Bone marrow aspirate smear:
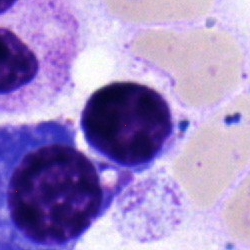

Q: Which cell type is shown here?
A: This is a lymphocyte.